Field centered on one cell. Bone marrow smear. 40× objective, oil immersion: 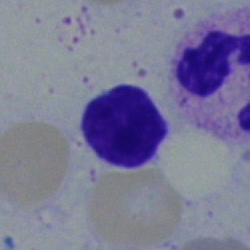
Cell type — lymphocyte.